Bone marrow aspirate smear; single-cell crop — 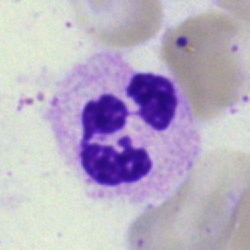{"cell_type": "polymorphonuclear neutrophil", "lineage": "myeloid"}